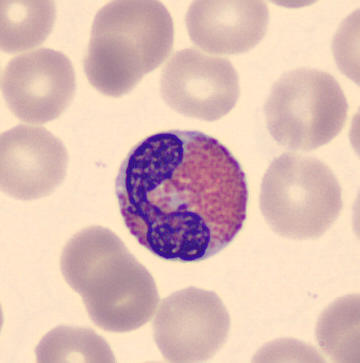

Cell — eosinophilic granulocyte. Image: Peripheral blood smear · single-cell crop.